Cell of interest centered in the field · bone marrow smear.
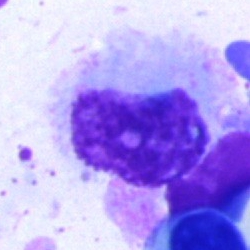
This is an artifact.